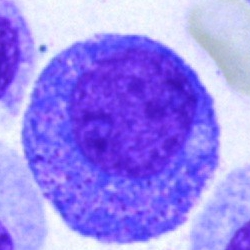Morphology consistent with a progranulocyte.